Bone marrow smear:
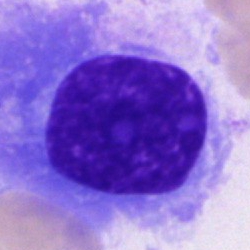
Plasma cell.